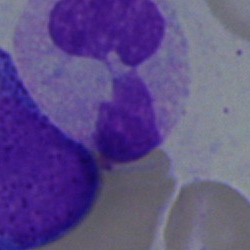
Q: What is shown here?
A: This is a polymorphonuclear neutrophil.